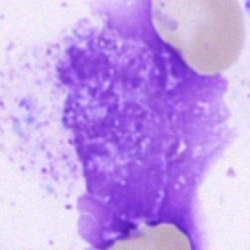Morphology → artifact.